400 by 400 pixels. Romanowsky-type stain. Peripheral blood film — 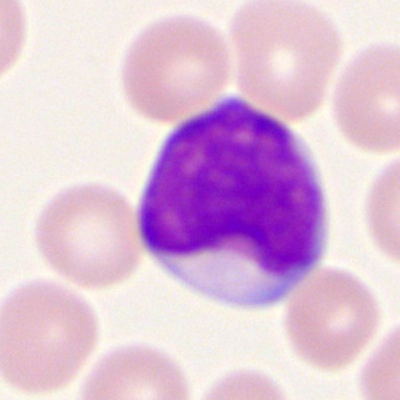 Q: Which cell type is shown here?
A: A myeloblast.